250×250 px; cell of interest centered in the field; bone marrow aspirate smear: 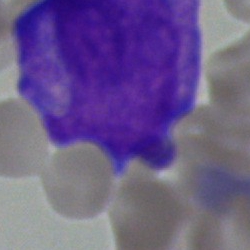Morphology consistent with a blast.